Romanowsky stain. Peripheral blood smear:
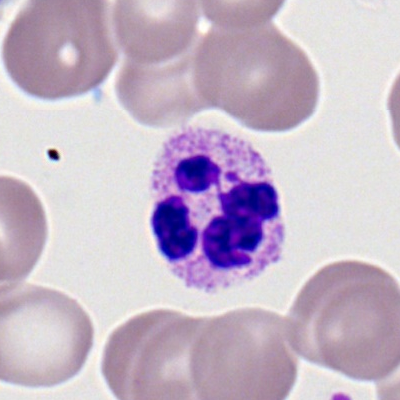This is a polymorphonuclear neutrophil.